May-Grünwald-Giemsa stain. Bone marrow smear. Image size 250×250
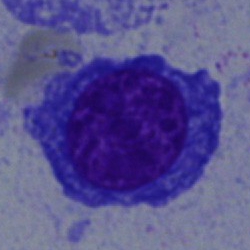Morphological class — nucleated red cell.